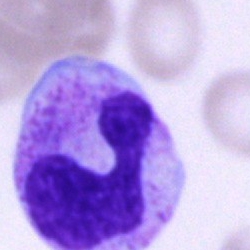

Morphology consistent with a neutrophil (segmented).